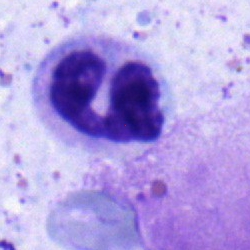This is a neutrophil (segmented).